Image size 250×250 · bone marrow aspirate smear.
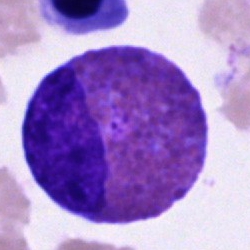
Cell at the center identified as an eosinophilic granulocyte.